Bone marrow smear: 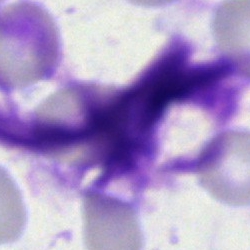
The cell shown is an artifact.